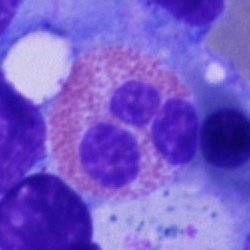
Single-cell crop from a bone marrow smear: eosinophilic granulocyte.